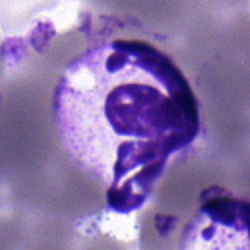 Cell type: neutrophil (segmented).